Bone marrow smear; image size 250×250:
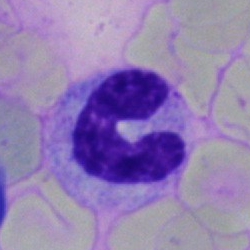

Morphology → band-form neutrophil.